Brightfield microscopy, 40× oil immersion · 250×250 px · bone marrow aspirate smear:
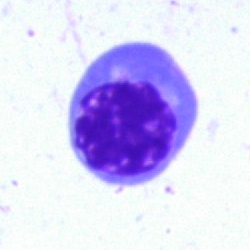 An erythroblast.